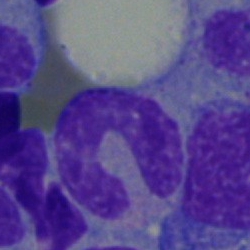 Bone marrow aspirate smear, cell at the center — erythroblast.